100× oil immersion. Peripheral blood smear
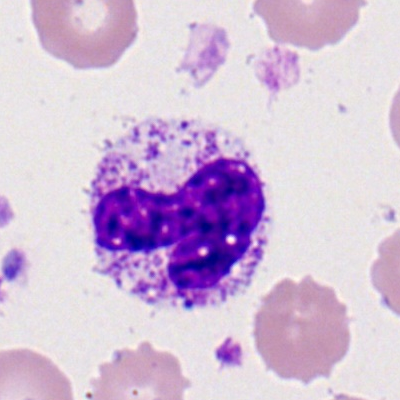
Q: What is the morphological classification of this cell?
A: It is a polymorphonuclear neutrophil.